Peripheral blood smear:
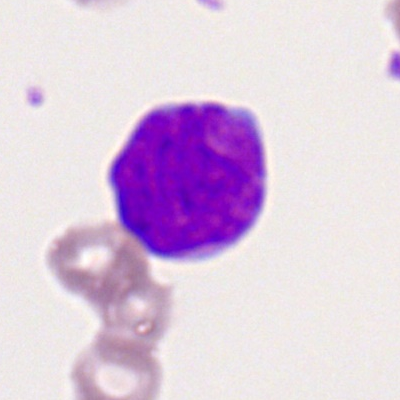 Myeloblast.